Peripheral blood smear.
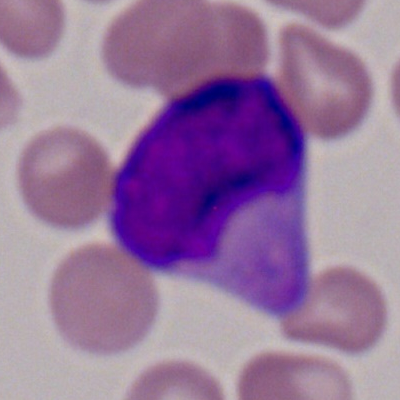
Specimen: peripheral blood film.
Morphological class: myeloblast.